Bone marrow aspirate smear · MGG-stained.
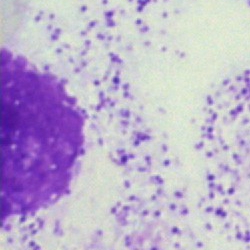

An artefact.